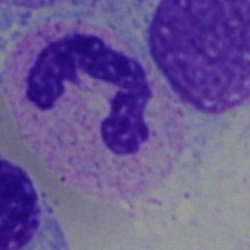 Specimen: bone marrow aspirate smear.
Classification: polymorphonuclear neutrophil.
Lineage: myeloid.